Bone marrow aspirate smear
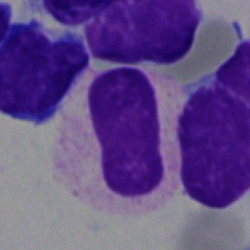
Morphology consistent with an artifact.